Bone marrow smear. May-Grünwald-Giemsa/Pappenheim stain:
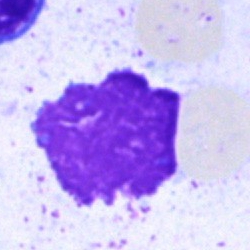 The cell shown is an artifact.